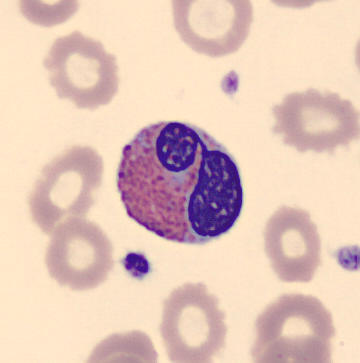
Cell type: eosinophilic granulocyte.
May-Grünwald-Giemsa-stained. Peripheral blood smear. CellaVision DM96.